Bone marrow aspirate smear · cropped around one cell · 40× oil immersion:
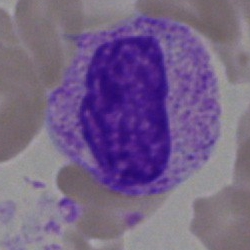 Q: What is the morphological classification of this cell?
A: A band-form neutrophil.